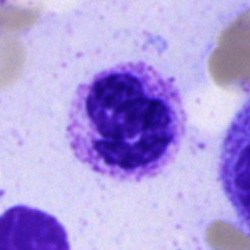 This is a polymorphonuclear neutrophil.